Bone marrow smear.
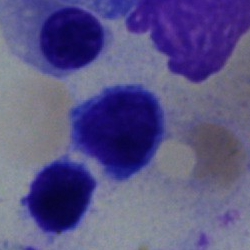

Q: Identify the cell.
A: This is a lymphocyte.